Bone marrow aspirate smear.
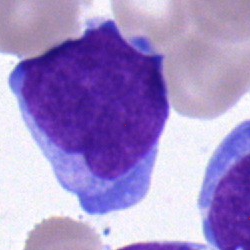 Morphological class: blast.